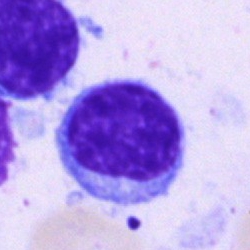
Morphological class — lymphocyte.